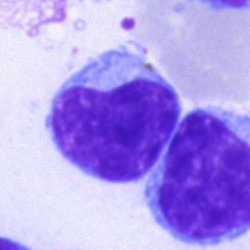The classification is lymphocyte.